Bone marrow smear.
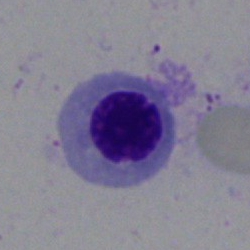
Cell type: nucleated red blood cell.